Bone marrow aspirate smear:
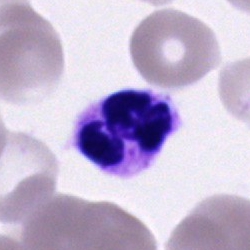
This is a segmented neutrophil.